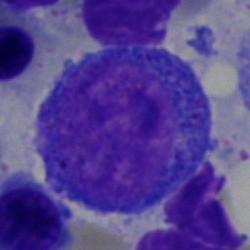 Specimen: bone marrow smear.
Classification: progranulocyte.
Lineage: myeloid.